Peripheral blood film:
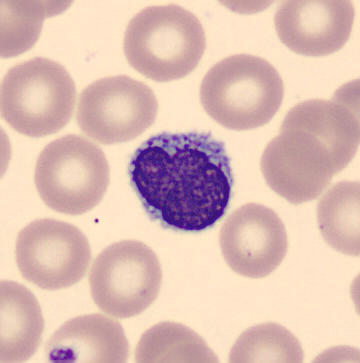This is a lymphocyte.